Bone marrow aspirate smear: 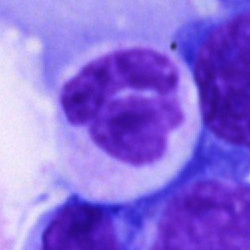Classification — neutrophil (segmented).